Bone marrow aspirate smear. 250×250 px — 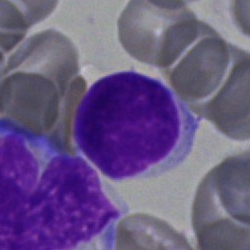

The cell is lymphocyte.